Bone marrow aspirate smear: 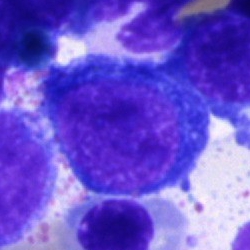Specimen: bone marrow smear.
Morphological class: pronormoblast.
Lineage: erythroid.